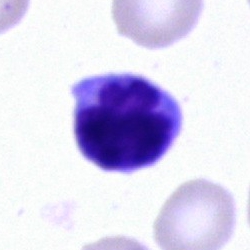
A lymphocyte.